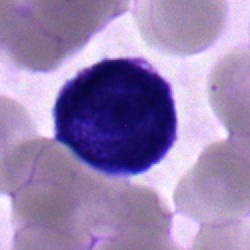
Q: What type of cell is this?
A: It is a blast cell.